Bone marrow smear: 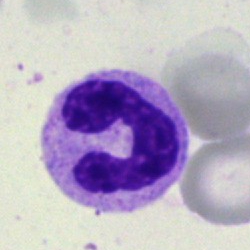Q: Which cell type is shown here?
A: Segmented neutrophil.